May-Grünwald-Giemsa/Pappenheim stain · bone marrow aspirate smear · field centered on one cell: 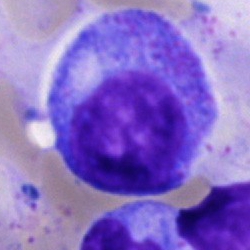
Q: Identify the cell.
A: Progranulocyte.